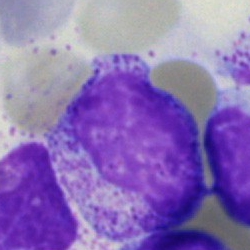 Q: What cell is this?
A: This is a myelocyte.